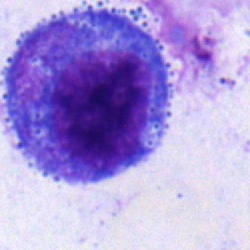 Morphology → promyelocyte.